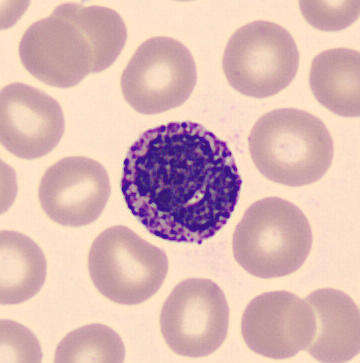

Q: Which cell type is shown here?
A: A basophilic granulocyte.